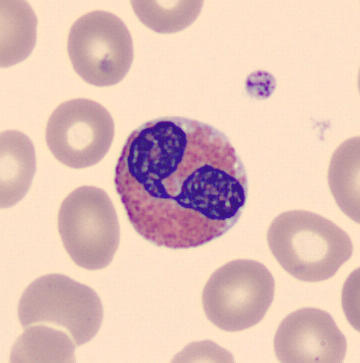 Acquisition: Peripheral blood smear; imaged on a CellaVision DM96 analyser.

Showing an eosinophil.